Bone marrow aspirate smear.
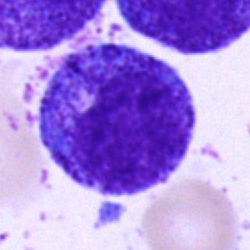The cell type is promyelocyte.